Peripheral blood film:
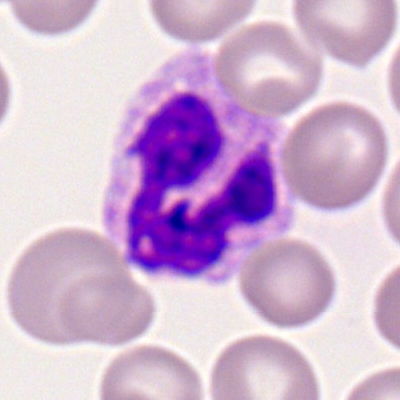 Cell type: basophilic granulocyte.